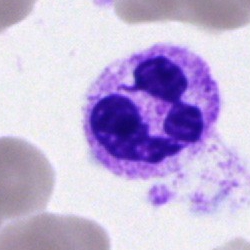Specimen: bone marrow aspirate smear.
Cell type: segmented neutrophil.
Lineage: myeloid.